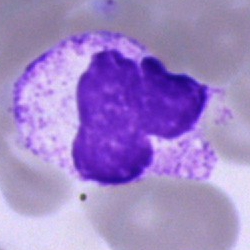Specimen: bone marrow smear.
Cell: neutrophil (segmented).
Lineage: myeloid.